Bone marrow smear
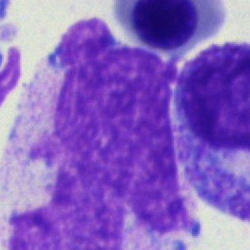 Classification — artifact.